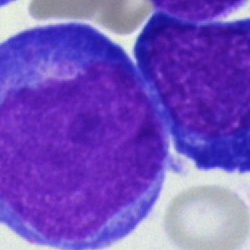Bone marrow aspirate smear, cell at the center — pronormoblast.